Peripheral blood film · cropped around one cell · image size 400×400: 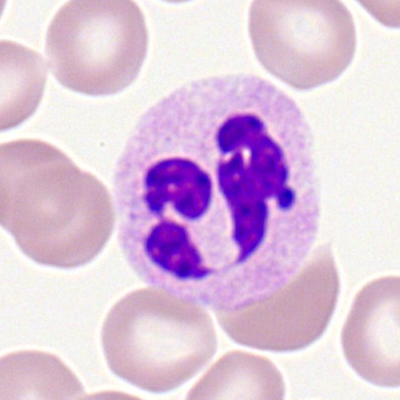
Showing a polymorphonuclear neutrophil.